Bone marrow aspirate smear: 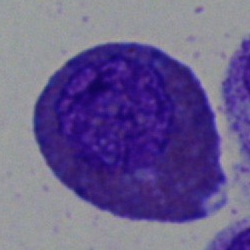 Impression — eosinophil.